Bone marrow aspirate smear.
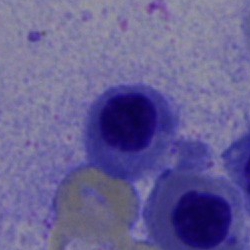
The classification is nucleated red blood cell.